Bone marrow aspirate smear — 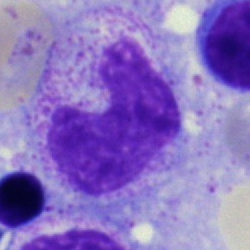
Impression — neutrophil (band).